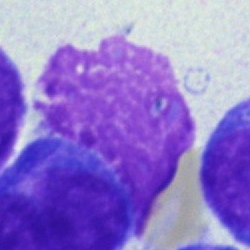Classification — artefact.